Cell of interest centered in the field. Bone marrow aspirate smear — 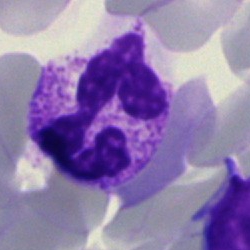

This is a segmented neutrophil.